Bone marrow smear: 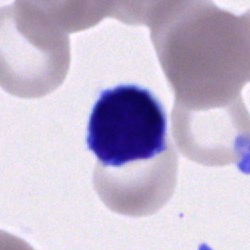

Impression → lymphocyte.